Bone marrow aspirate smear: 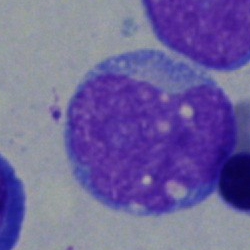 Showing a blast.